Bone marrow smear — 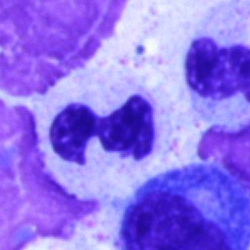
Morphology → segmented neutrophil.